Bone marrow aspirate smear:
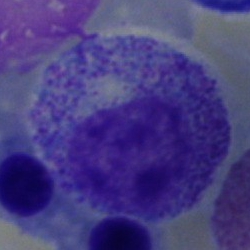

Specimen: bone marrow aspirate smear.
Cell: promyelocyte.
Lineage: myeloid.